May-Grünwald-Giemsa stain · bone marrow smear: 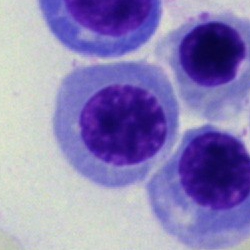Q: What cell is this?
A: A normoblast.